Bone marrow smear; 250×250; 40× oil immersion: 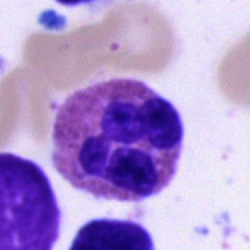
{"cell_type": "eosinophil", "lineage": "myeloid"}